Bone marrow smear; May-Grünwald-Giemsa/Pappenheim stain; single-cell crop: 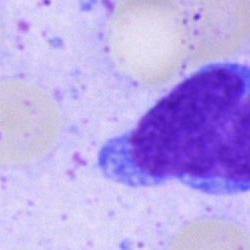

{"cell_type": "blast cell"}